Bone marrow aspirate smear; cropped around one cell; brightfield, 40× oil-immersion objective.
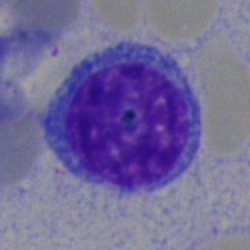Cell at the center identified as a lymphocyte.